Peripheral blood smear; Romanowsky-type stain: 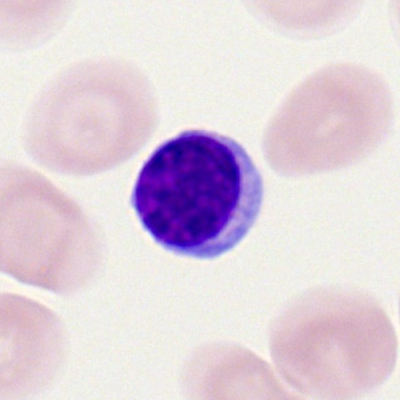

Cell — lymphocyte.